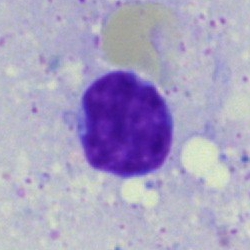This is a lymphocyte.